Peripheral blood smear
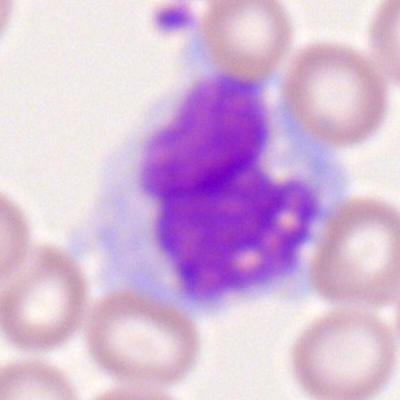Cell — monocyte.